Bone marrow aspirate smear. Cropped around one cell
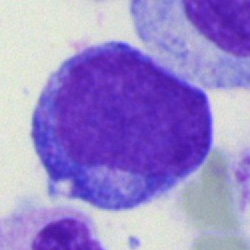Blast.